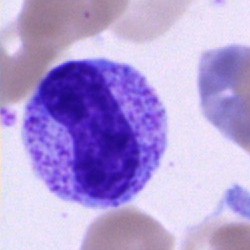
This is a band-form neutrophil.